Bone marrow smear:
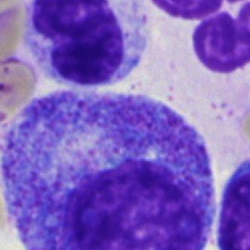

Morphological class = progranulocyte.